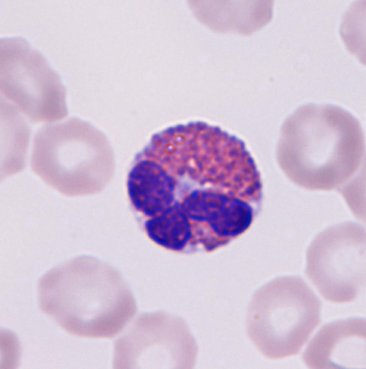 Preparation: Peripheral blood film.
Q: Which cell type is shown here?
A: An eosinophilic granulocyte.